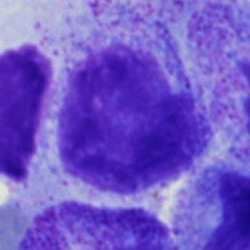

A myelocyte on a bone marrow smear.